Bone marrow smear:
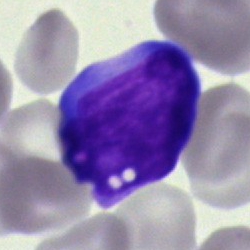
Specimen: bone marrow aspirate smear.
Cell type: blast.